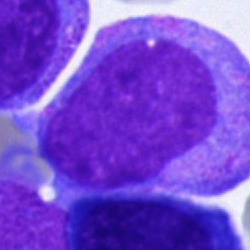

Morphological class — blast cell.